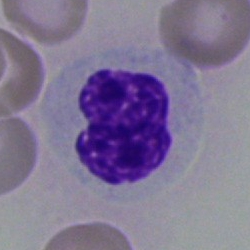 Q: What type of cell is this?
A: A neutrophil (segmented).